Bone marrow smear; 250 by 250 pixels:
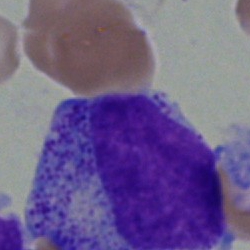
Showing a progranulocyte.